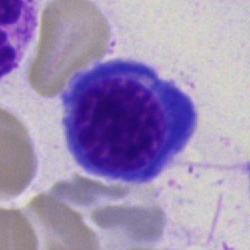 Morphological class — nucleated red blood cell.